Cell of interest centered in the field; bone marrow aspirate smear.
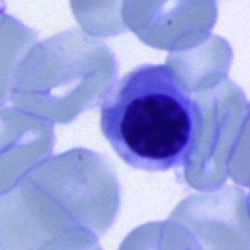

{"cell_type": "nucleated red blood cell", "lineage": "erythroid"}